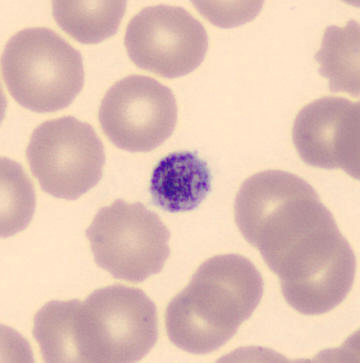Preparation: Peripheral blood smear.
Showing a platelet.